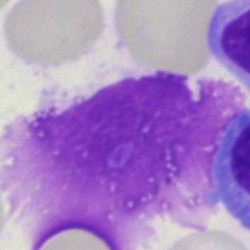
The cell type is artefact.